Peripheral blood film.
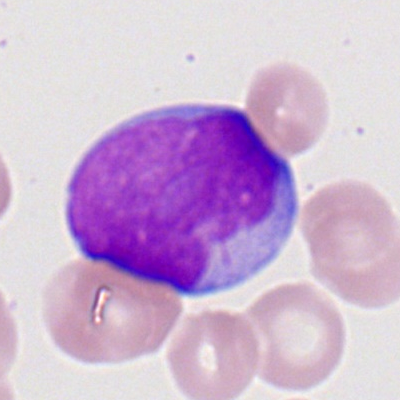 Q: Which cell type is shown here?
A: This is a myeloblast.